Bone marrow aspirate smear — 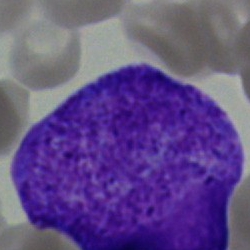Blast cell.